MGG-stained. Bone marrow aspirate smear — 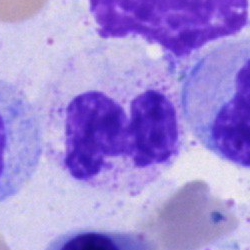

Neutrophil (segmented).